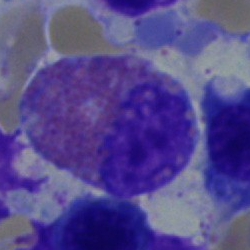The classification is eosinophilic granulocyte.